Bone marrow aspirate smear; MGG-stained.
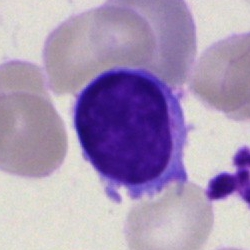

This is a lymphocyte.